Bone marrow aspirate smear; 40× objective, oil immersion:
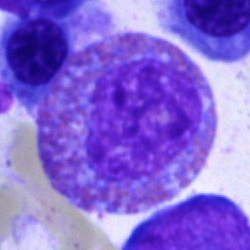Showing a myelocyte.